Image size 250×250 · 40× objective, oil immersion · bone marrow smear: 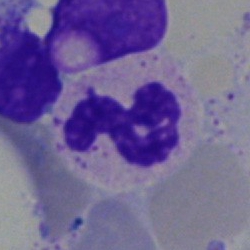 Impression → neutrophil (segmented).